Bone marrow aspirate smear:
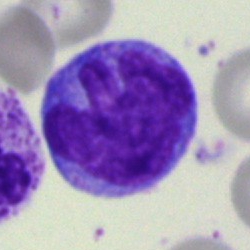

Q: Identify the cell.
A: Monocyte.